40× objective, oil immersion; bone marrow aspirate smear:
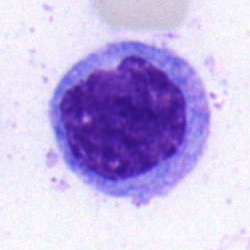

Q: What is shown here?
A: This is a monocyte.